Brightfield, 40× oil-immersion objective; bone marrow smear.
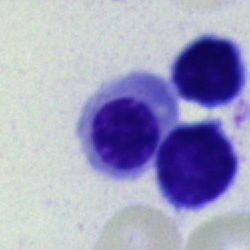 Q: What cell is this?
A: Normoblast.